Bone marrow smear · single-cell crop
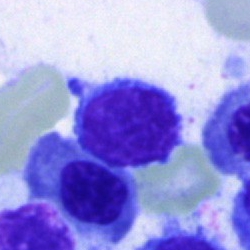
Morphology — lymphocyte.